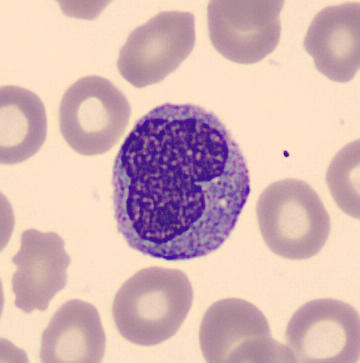

Cell = monocyte.